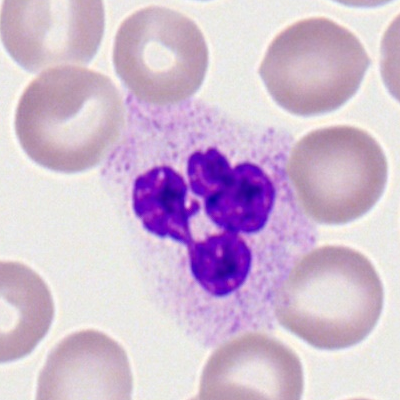

Morphology → neutrophil (segmented).